Bone marrow smear; brightfield, 40× oil-immersion objective
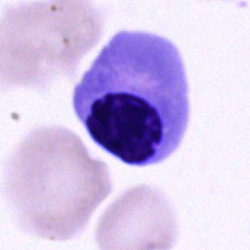

Morphology consistent with a nucleated red cell.